Bone marrow aspirate smear. Cropped around one cell:
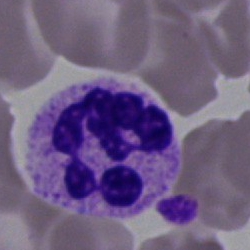 The cell shown is a neutrophil (segmented).